Single-cell crop; bone marrow smear: 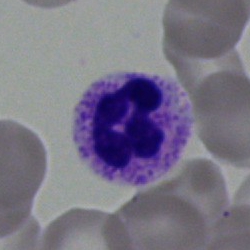 Classification — polymorphonuclear neutrophil.